Bone marrow smear. Single-cell crop. 40× oil immersion.
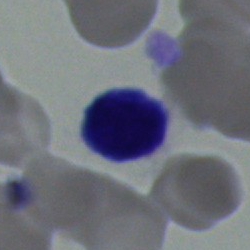

Showing a lymphocyte.